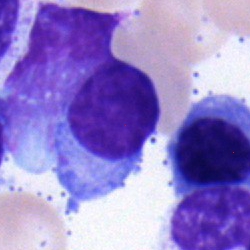Q: What is shown here?
A: A lymphocyte.